Bone marrow smear · 40× objective, oil immersion · May-Grünwald-Giemsa stain: 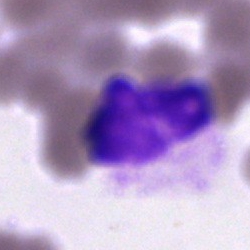Showing an artefact.